40× objective, oil immersion. Bone marrow smear: 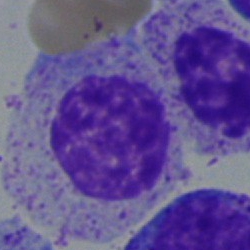

Showing a myelocyte.